250×250. Bone marrow aspirate smear — 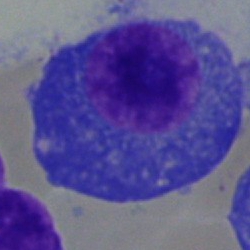This is a plasma cell.